Bone marrow aspirate smear.
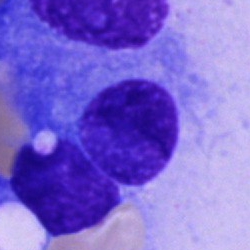 Specimen: bone marrow aspirate smear.
Morphological class: plasmacyte.
Lineage: lymphoid.